May-Grünwald-Giemsa stain; single-cell crop; bone marrow aspirate smear
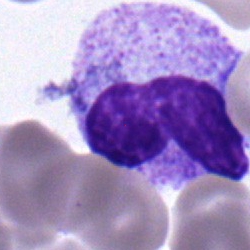This is a band-form neutrophil.